Bone marrow smear.
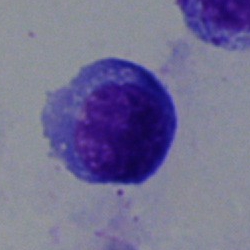Morphology consistent with a nucleated red blood cell.